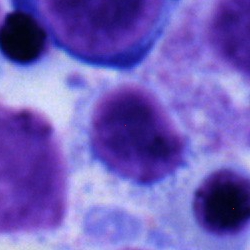
Q: Identify the cell.
A: A lymphocyte.